Bone marrow smear:
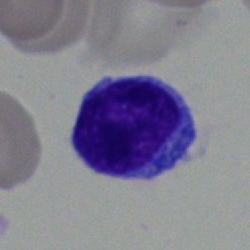
Cell at the center identified as a lymphocyte.